Bone marrow aspirate smear · 40× objective, oil immersion — 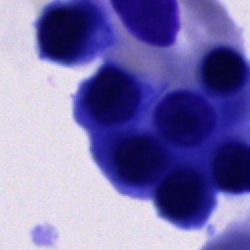 Specimen: bone marrow aspirate smear.
Classification: unidentifiable cell.